Bone marrow smear · MGG-stained · brightfield, 40× oil-immersion objective
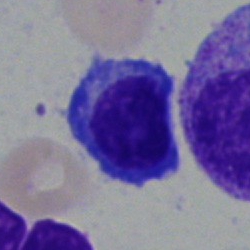

This is a plasma cell.